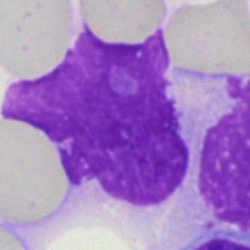

Classification — artifact.